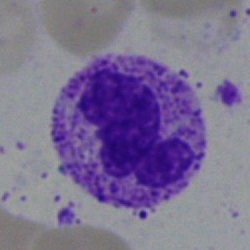

Single-cell crop from a bone marrow smear: neutrophil (segmented).